Pappenheim-stained; bone marrow aspirate smear; 40× objective, oil immersion
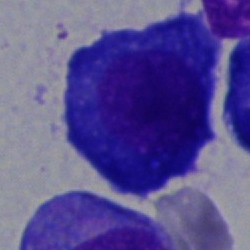
Q: Which cell type is shown here?
A: This is a plasmacyte.